Pappenheim-stained · bone marrow aspirate smear
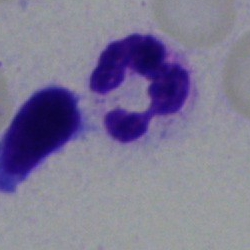 Specimen: bone marrow smear.
Morphological class: neutrophil (segmented).